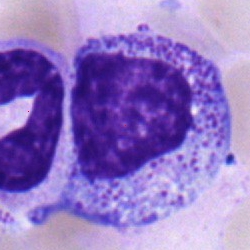 A myelocyte.